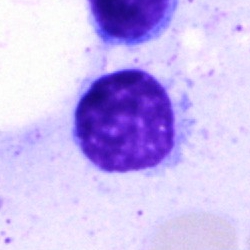

Cell type = lymphocyte.